Peripheral blood smear. Cell of interest centered in the field:
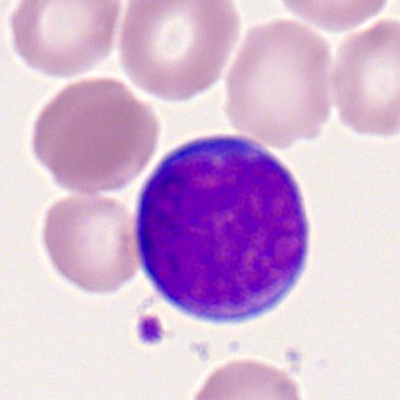
Q: What cell is this?
A: Myeloblast.